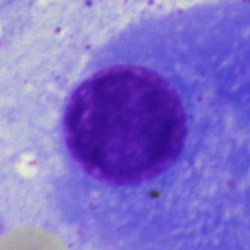Bone marrow aspirate smear, cell at the center — plasma cell.